May-Grünwald-Giemsa/Pappenheim stain · bone marrow aspirate smear — 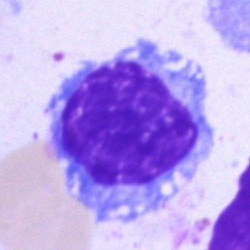
Lymphocyte.